Bone marrow smear
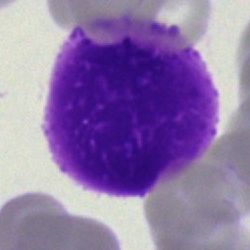

Morphological class — artifact.